Bone marrow aspirate smear: 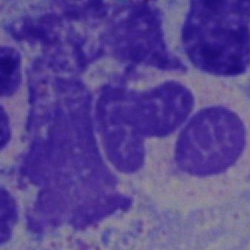 Cell at the center identified as an artifact.